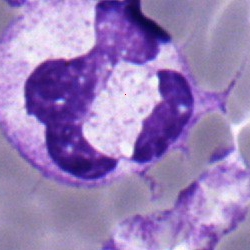 Neutrophil (segmented).